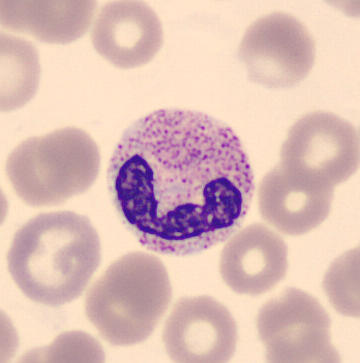 Cell: neutrophil (band).

Peripheral blood film.